Bone marrow smear. Brightfield microscopy, 40× oil immersion.
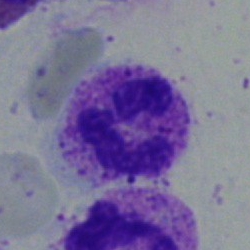

Morphology consistent with a polymorphonuclear neutrophil.